Bone marrow aspirate smear.
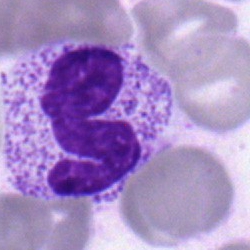
A stab cell.